Bone marrow smear: 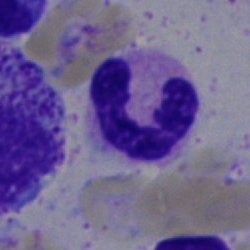 Q: What type of cell is this?
A: This is a polymorphonuclear neutrophil.